Bone marrow smear. 40× objective, oil immersion — 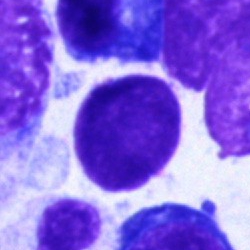
{"cell_type": "eosinophil"}